Bone marrow smear
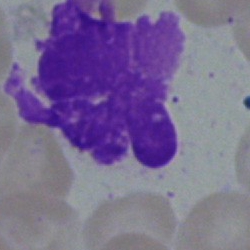

Q: What is shown here?
A: This is a nucleated red cell.